Bone marrow aspirate smear. MGG-stained
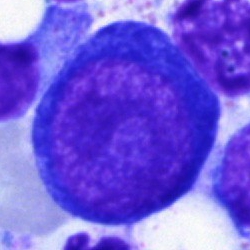Specimen: bone marrow smear.
Morphological class: pronormoblast.
Lineage: erythroid.